Bone marrow aspirate smear:
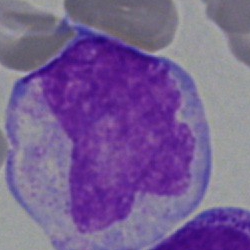 Monocyte.